Peripheral blood smear. Single-cell crop:
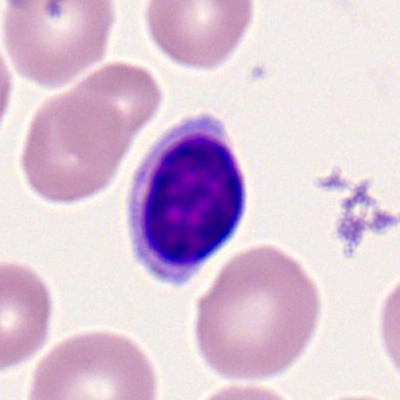
Showing a typical lymphocyte.